Bone marrow aspirate smear; field centered on one cell — 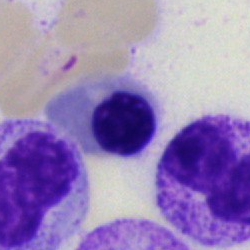

Specimen: bone marrow aspirate smear.
Classification: nucleated red blood cell.
Lineage: erythroid.